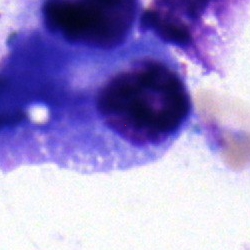
{"cell_type": "plasma cell"}